Single-cell crop; bone marrow aspirate smear: 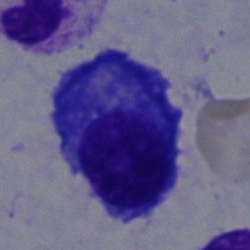 Cell type: plasmacyte.